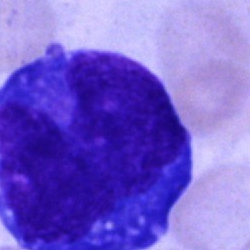
Cell: blast cell.